250 by 250 pixels. Bone marrow smear:
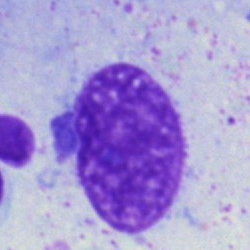 Q: What is shown here?
A: This is an artefact.